Single-cell crop · bone marrow smear · May-Grünwald-Giemsa/Pappenheim stain
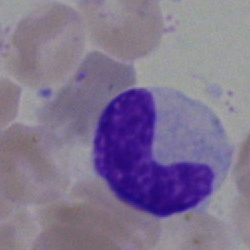

Impression → band neutrophil.